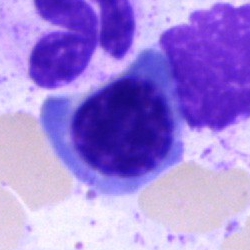{"cell_type": "normoblast", "lineage": "erythroid"}